May-Grünwald-Giemsa stain. Field centered on one cell. Bone marrow aspirate smear.
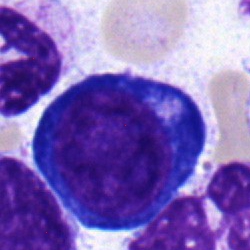
Q: What is shown here?
A: A proerythroblast.